Peripheral blood smear:
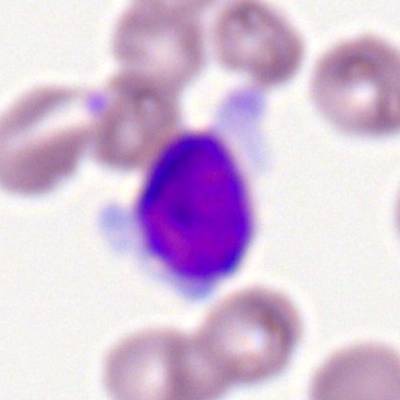 Q: What is shown here?
A: This is a lymphocyte.